Bone marrow smear: 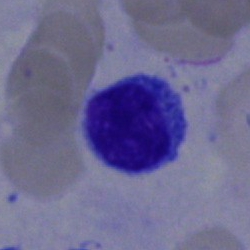

Q: What type of cell is this?
A: This is a lymphocyte.